Bone marrow aspirate smear · 250×250 px · May-Grünwald-Giemsa stain: 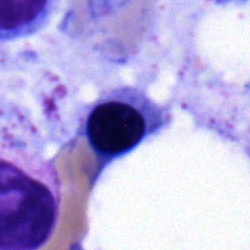This is an erythroblast.